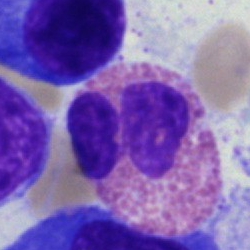
Specimen: bone marrow aspirate smear.
Cell type: eosinophilic granulocyte.